Peripheral blood film · CellaVision DM96 — 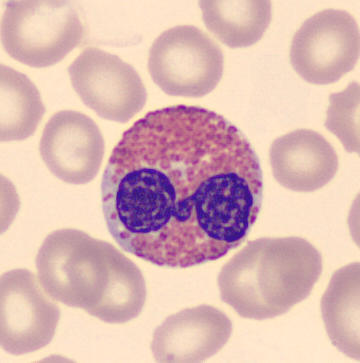 Morphological class: eosinophil.